Cropped around one cell. Bone marrow aspirate smear — 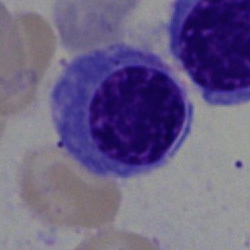 Normoblast.